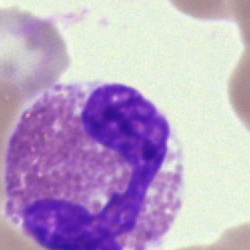Morphology consistent with an eosinophilic granulocyte.